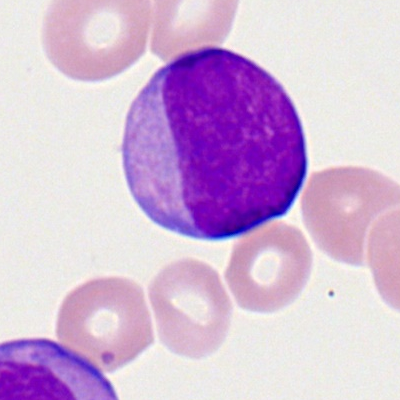

Specimen: peripheral blood film.
Cell: myeloid blast.
Lineage: myeloid.